Bone marrow aspirate smear
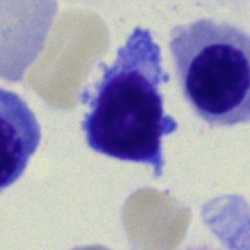

The cell is lymphocyte.